Bone marrow smear:
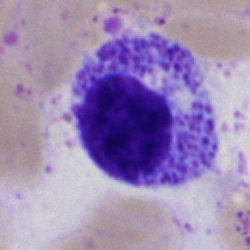

Q: What is shown here?
A: This is a myelocyte.